Bone marrow smear: 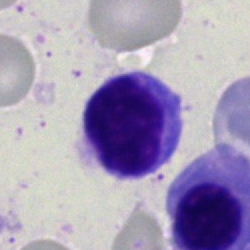 Cell type: lymphocyte.